Bone marrow aspirate smear:
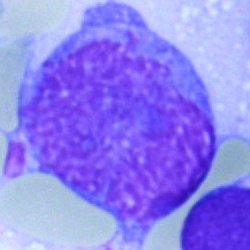 Blast.